Bone marrow aspirate smear: 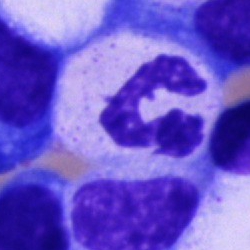
Polymorphonuclear neutrophil.